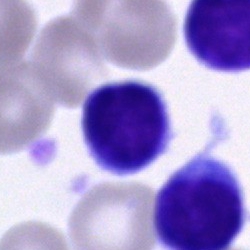Single-cell crop from a bone marrow smear: lymphocyte.